Bone marrow aspirate smear: 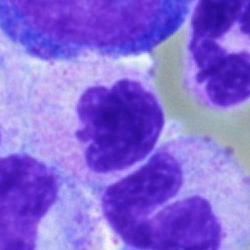

Classification = stab cell.